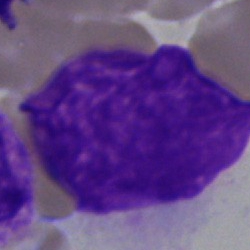

The classification is artifact.